Peripheral blood smear · 400×400
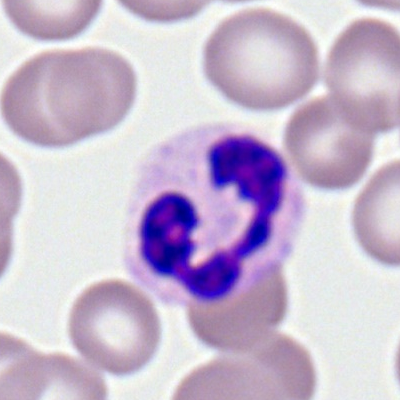
Morphology → polymorphonuclear neutrophil.